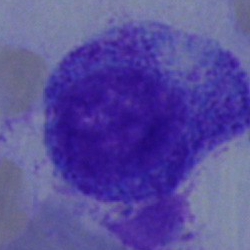

Q: What is shown here?
A: This is a promyelocyte.